Field centered on one cell; bone marrow smear; image size 250×250: 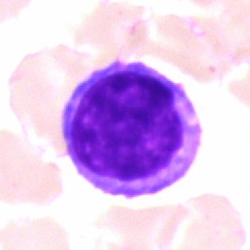Morphology consistent with a lymphocyte.